Peripheral blood smear.
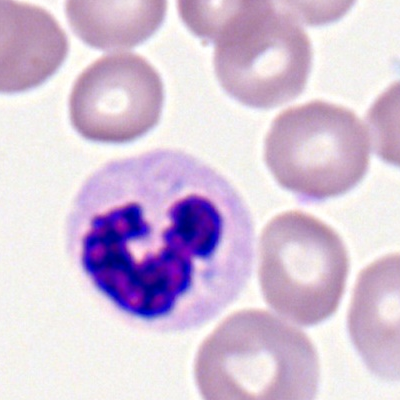

Morphology consistent with a polymorphonuclear neutrophil.